Image size 250×250; cropped around one cell; bone marrow aspirate smear:
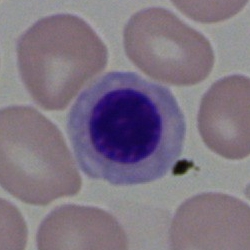
Morphological class = nucleated red cell.